Peripheral blood film.
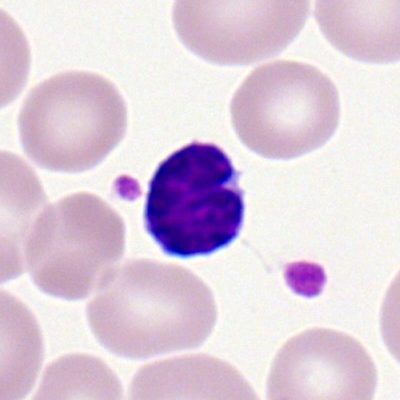 Lymphocyte.